Bone marrow aspirate smear.
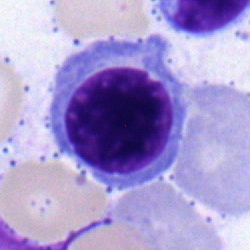

Specimen: bone marrow smear.
Classification: erythroblast.
Lineage: erythroid.